Bone marrow aspirate smear — 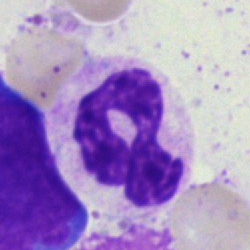
Specimen: bone marrow aspirate smear.
Classification: neutrophil (segmented).
Lineage: myeloid.